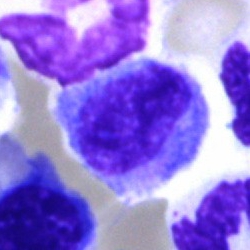

Cell — progranulocyte.